Bone marrow aspirate smear. Cell of interest centered in the field. 250 by 250 pixels — 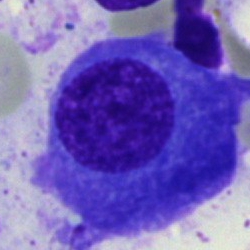 Specimen: bone marrow smear.
Morphological class: plasmacyte.
Lineage: lymphoid.